Bone marrow smear; cropped around one cell; 40× oil immersion: 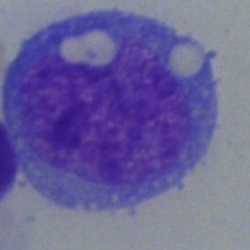 Cell = blast cell.